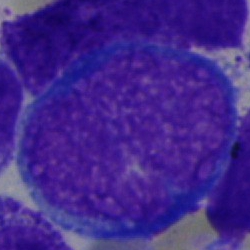{"cell_type": "blast"}